MGG-stained; bone marrow smear — 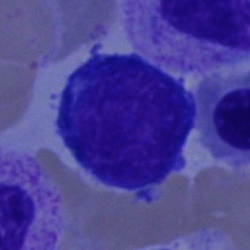 The cell is erythroblast.